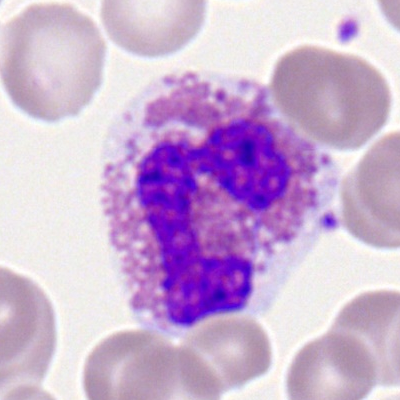 Showing an eosinophilic granulocyte.